40× objective, oil immersion; bone marrow aspirate smear; May-Grünwald-Giemsa stain:
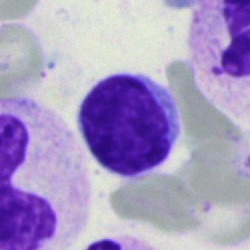 Specimen: bone marrow smear.
Classification: lymphocyte.
Lineage: lymphoid.